Pappenheim-stained; bone marrow smear.
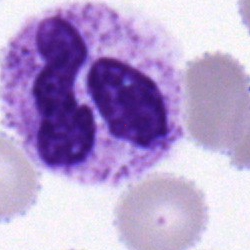
Morphology — neutrophil (segmented).